Cropped around one cell. Bone marrow smear
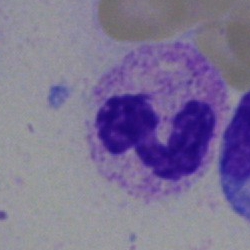Specimen: bone marrow aspirate smear.
Cell type: segmented neutrophil.